Bone marrow smear
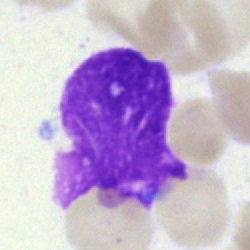 Q: What is shown here?
A: It is an artefact.